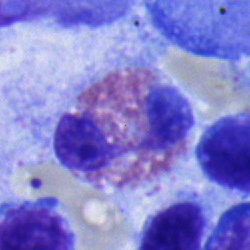 Morphology consistent with an eosinophilic granulocyte.